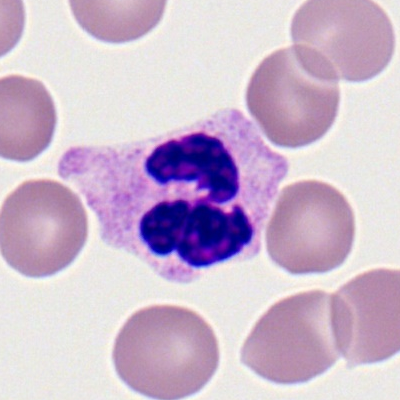A polymorphonuclear neutrophil on a peripheral blood smear.